Bone marrow aspirate smear: 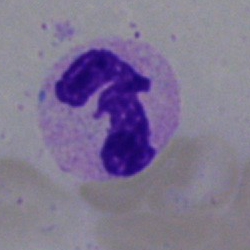A segmented neutrophil.